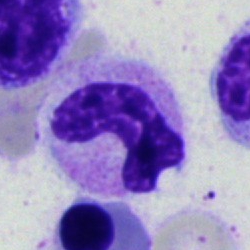
The morphological class is band neutrophil.